Bone marrow aspirate smear — 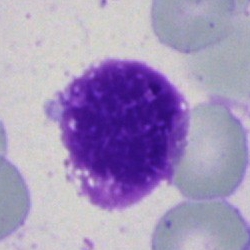
Artifact.